Bone marrow aspirate smear:
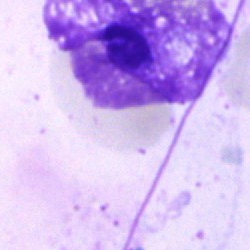 The cell type is artefact.